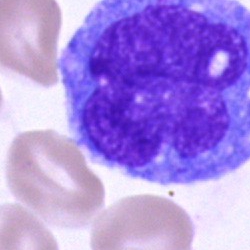

Q: Which cell type is shown here?
A: It is a monocyte.